Bone marrow aspirate smear. 40× oil immersion. MGG-stained
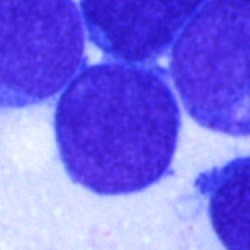

Q: What cell is this?
A: This is a blast.